Bone marrow smear.
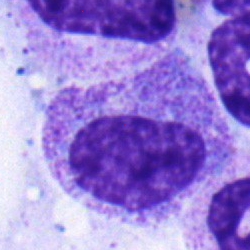

Cell type — myelocyte.